Bone marrow aspirate smear. Single-cell crop. 250×250: 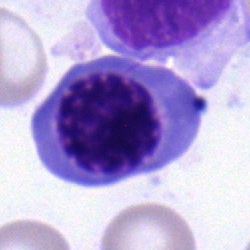 Specimen: bone marrow aspirate smear.
Classification: monocyte.
Lineage: myeloid.